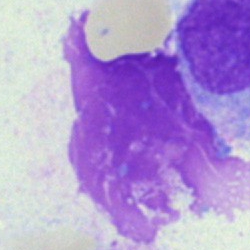Classification = artefact.